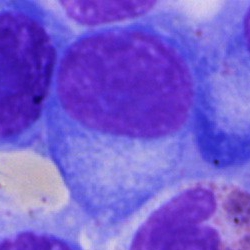 The cell is plasmacyte.